Bone marrow aspirate smear
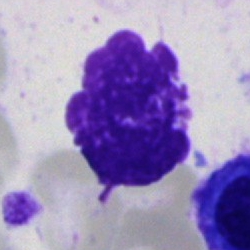This is an artefact.